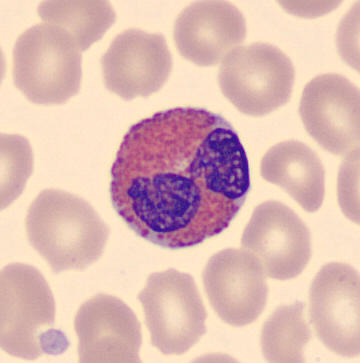Preparation: Peripheral blood film. Q: What is shown here?
A: Eosinophil.